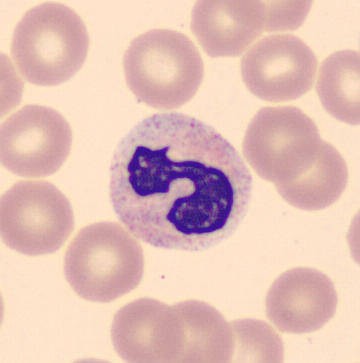 Peripheral blood film; May Grünwald-Giemsa stain.

Morphology consistent with a segmented neutrophil.